Bone marrow aspirate smear:
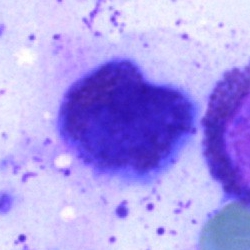 Q: Identify the cell.
A: Unidentifiable cell.